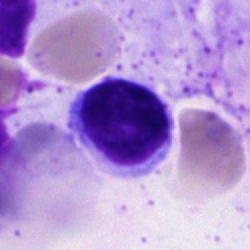
Morphology — lymphocyte.